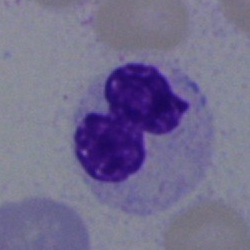
Showing a segmented neutrophil.